Field centered on one cell · bone marrow aspirate smear · image size 250×250 — 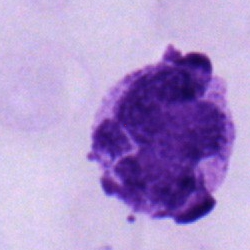Cell at the center identified as a segmented neutrophil.